250 by 250 pixels · bone marrow aspirate smear:
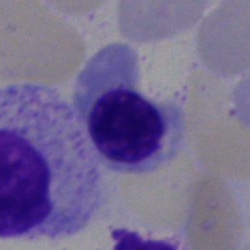Q: What is shown here?
A: A nucleated red blood cell.